Bone marrow aspirate smear:
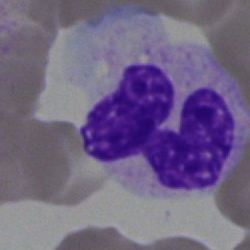

Cell type: neutrophil (segmented).